Bone marrow aspirate smear: 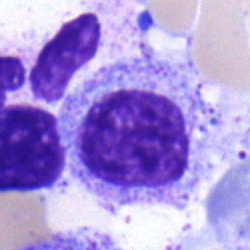 Q: What type of cell is this?
A: Myelocyte.